Peripheral blood film: 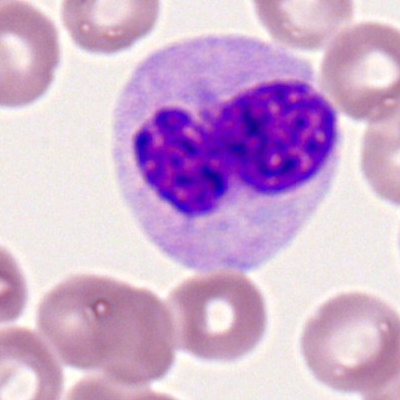 The classification is segmented neutrophil.